Bone marrow smear; 40× objective, oil immersion:
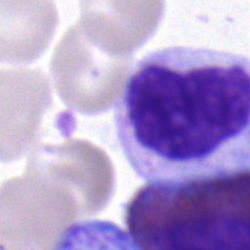Specimen: bone marrow aspirate smear.
Morphological class: metamyelocyte.
Lineage: myeloid.